Cropped around one cell; bone marrow smear:
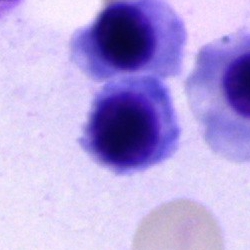 Specimen: bone marrow smear.
Classification: normoblast.
Lineage: erythroid.